Bone marrow smear:
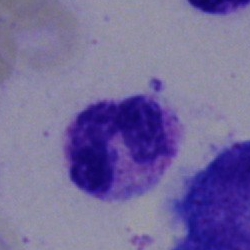
This is a neutrophil (segmented).